Bone marrow aspirate smear. May-Grünwald-Giemsa stain.
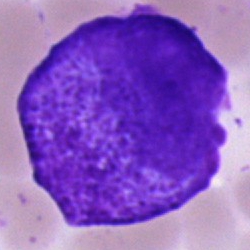

Morphological class: blast cell.